Bone marrow aspirate smear. Brightfield, 40× oil-immersion objective:
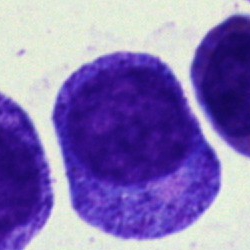The cell shown is a progranulocyte.